Bone marrow smear
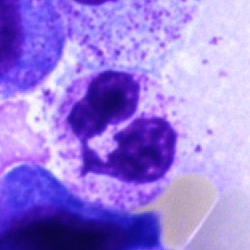

The morphological class is neutrophil (segmented).